Bone marrow smear; single-cell crop; MGG-stained.
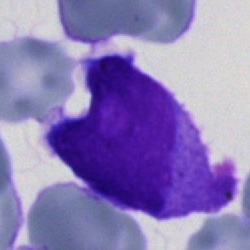

Classification — blast.